Bone marrow aspirate smear:
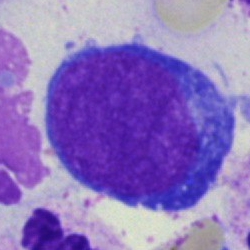

Impression → blast.